Bone marrow smear.
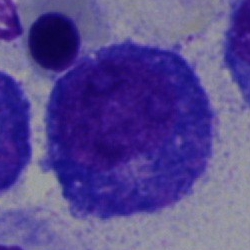 This is a progranulocyte.